Bone marrow aspirate smear — 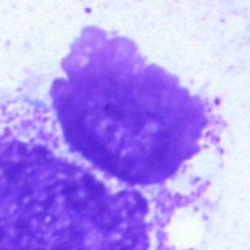

Morphology consistent with an artifact.